Bone marrow aspirate smear: 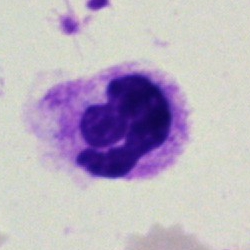 Classification = polymorphonuclear neutrophil.